Bone marrow smear.
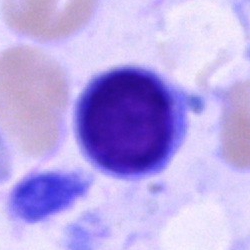

Cell at the center identified as a lymphocyte.